Cell of interest centered in the field. Bone marrow smear:
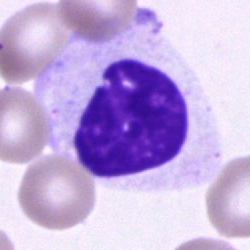

This is an unidentifiable cell.